Single-cell crop. Bone marrow smear
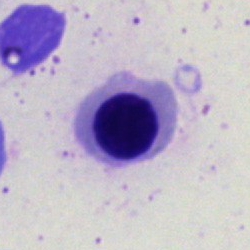 Impression → nucleated red blood cell.